May-Grünwald-Giemsa stain. Bone marrow smear. 40× oil immersion: 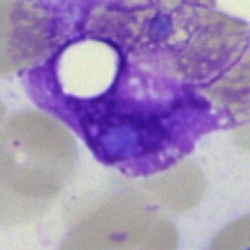Morphology — artefact.